Bone marrow aspirate smear — 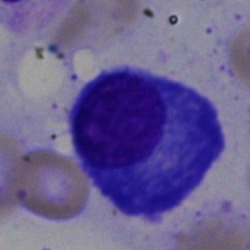

Cell — plasmacyte.